Bone marrow aspirate smear
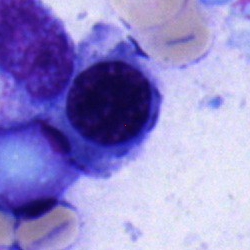 Nucleated red blood cell.